Bone marrow aspirate smear.
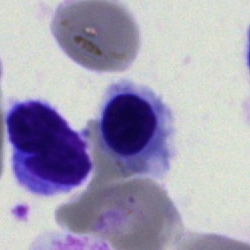
This is an erythroblast.